Bone marrow aspirate smear: 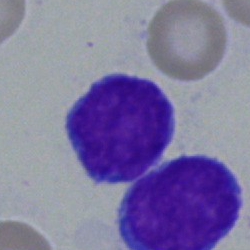Q: Which cell type is shown here?
A: A lymphocyte.